Bone marrow aspirate smear.
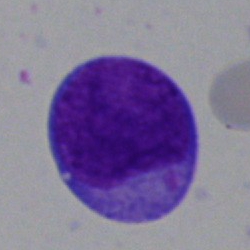
Morphology → blast cell.